Image size 250×250 · bone marrow smear.
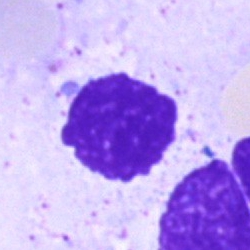

Q: What is shown here?
A: An artifact.